Bone marrow smear.
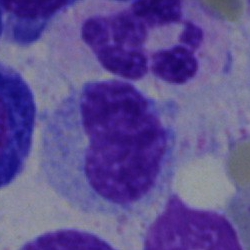
Cell = monocyte.